Bone marrow aspirate smear: 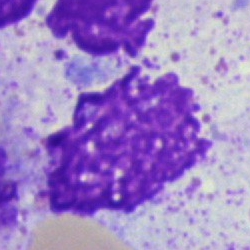
Cell — artifact.